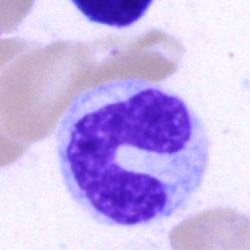Specimen: bone marrow aspirate smear.
Cell: neutrophil (band).
Lineage: myeloid.